Cell of interest centered in the field · bone marrow aspirate smear · May-Grünwald-Giemsa stain.
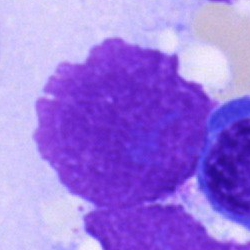 Specimen: bone marrow aspirate smear.
Cell: artifact.